Bone marrow aspirate smear; 40× oil immersion; cell of interest centered in the field: 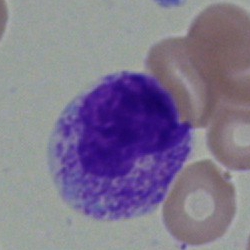
Morphology consistent with a myelocyte.